Peripheral blood film. Automated cell imaging (CellaVision DM96):
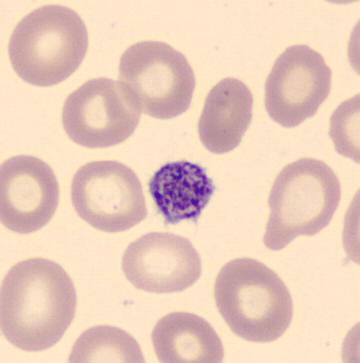

Classification = thrombocyte.